40× oil immersion; bone marrow aspirate smear.
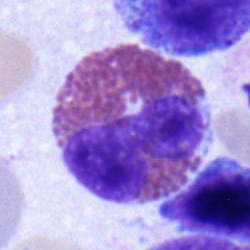 Q: What type of cell is this?
A: It is an eosinophil.